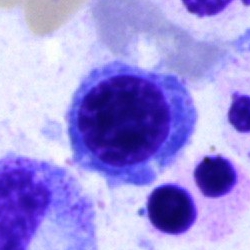Q: What cell is this?
A: A nucleated red cell.